Bone marrow aspirate smear: 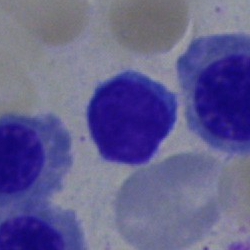
Morphological class = lymphocyte.